Bone marrow smear
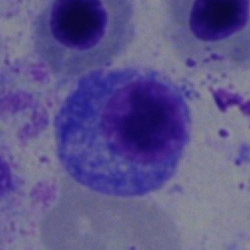

Morphological class = plasma cell.